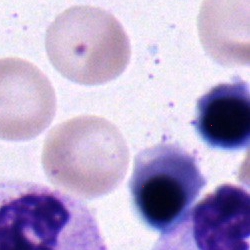 The cell type is erythroblast.